Bone marrow aspirate smear · May-Grünwald-Giemsa stain · cell of interest centered in the field — 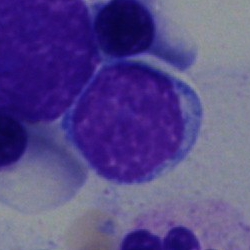
Cell at the center identified as a lymphocyte.